Bone marrow aspirate smear: 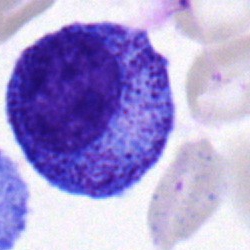
Progranulocyte.